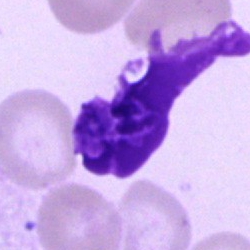The cell type is artefact.